Bone marrow smear: 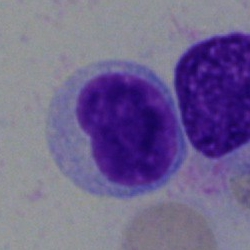Classification — lymphocyte.